Bone marrow aspirate smear
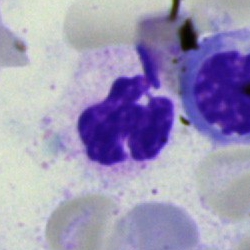
Morphological class = neutrophil (segmented).